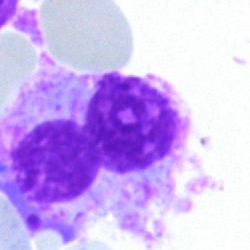 Classification = neutrophil (segmented).